Bone marrow aspirate smear. 40× oil immersion. 250 by 250 pixels
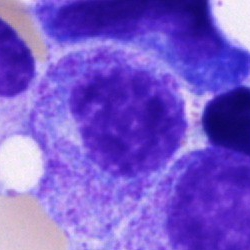 Promyelocyte.